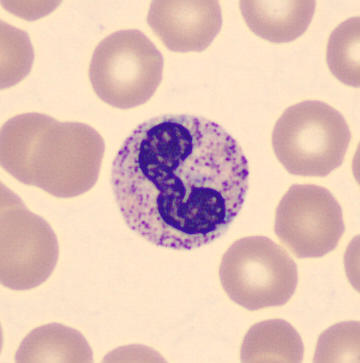

The cell is band-form neutrophil. Image: Peripheral blood film.